Bone marrow aspirate smear: 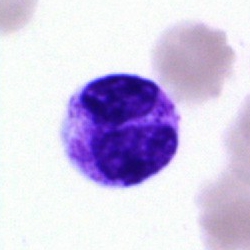

Impression → segmented neutrophil.